Bone marrow smear
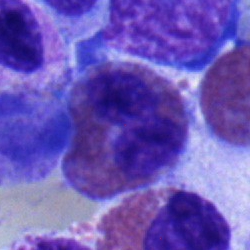
Showing an eosinophil.